Peripheral blood film; CellaVision DM96 digital cell image:
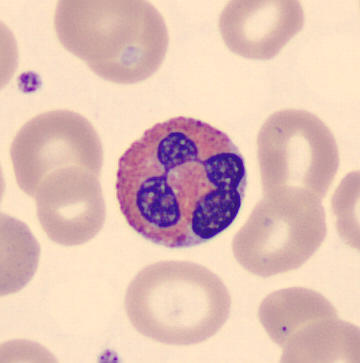

Cell at the center identified as an eosinophilic granulocyte.